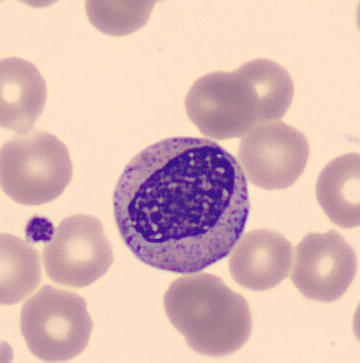 Imaged on a CellaVision DM96 analyser · peripheral blood film. Q: Identify the cell.
A: This is a myelocyte.